Bone marrow aspirate smear; 40× oil immersion — 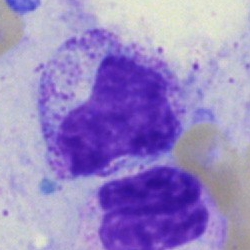

Q: What cell is this?
A: This is a metamyelocyte.